Cell of interest centered in the field; bone marrow aspirate smear; Pappenheim-stained.
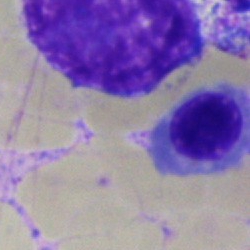 A normoblast.